Bone marrow aspirate smear · brightfield microscopy, 40× oil immersion
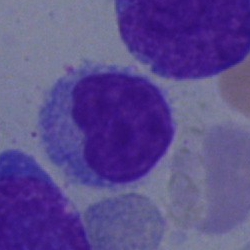

Q: Which cell type is shown here?
A: A lymphocyte.